Bone marrow aspirate smear
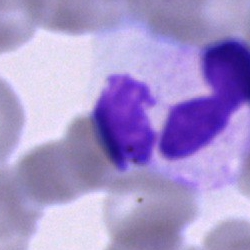
Cell type: segmented neutrophil.